Bone marrow smear:
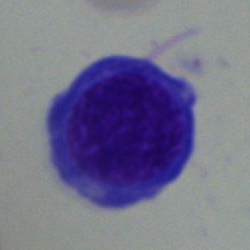 Impression — normoblast.